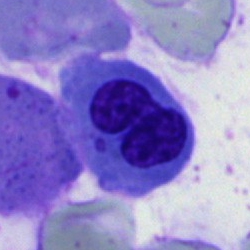Cell at the center identified as a normoblast.